Bone marrow smear — 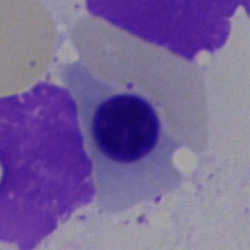A nucleated red cell.